Bone marrow aspirate smear: 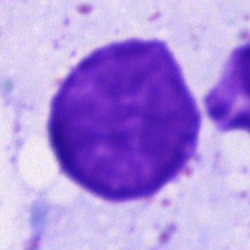

Morphological class: artefact.